Peripheral blood film · 100× objective, oil immersion — 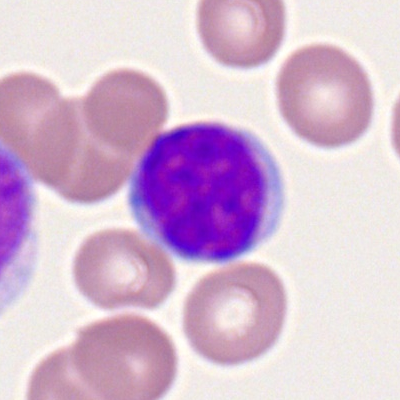

Q: What is the morphological classification of this cell?
A: Typical lymphocyte.